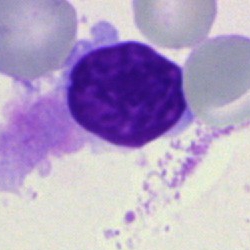
Q: What is shown here?
A: Artifact.